Image size 250×250. Bone marrow aspirate smear: 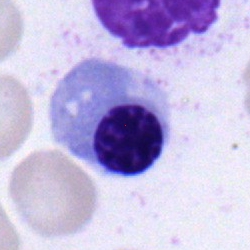Q: What type of cell is this?
A: Nucleated red blood cell.